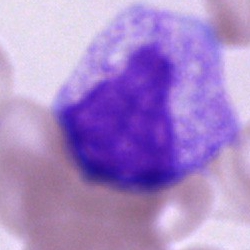

A myelocyte on a bone marrow smear.